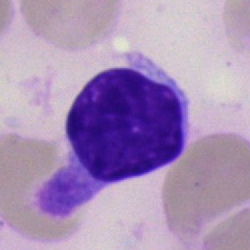 Lymphocyte.